Pappenheim-stained; bone marrow aspirate smear; 40× objective, oil immersion
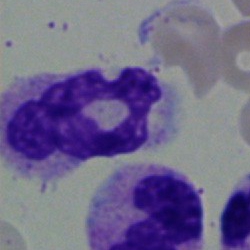

Q: Which cell type is shown here?
A: A polymorphonuclear neutrophil.